Bone marrow smear
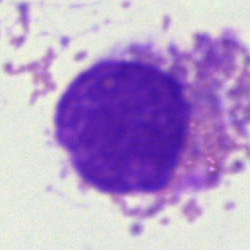

Specimen: bone marrow aspirate smear.
Classification: artifact.